Peripheral blood film.
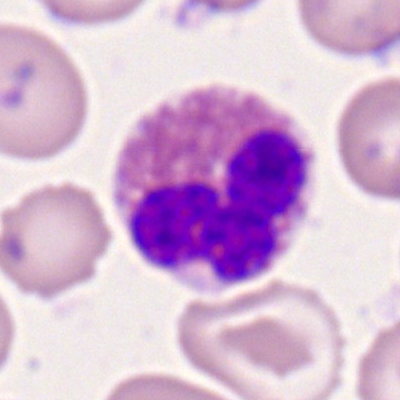Q: Which cell type is shown here?
A: It is an eosinophil.